Bone marrow smear
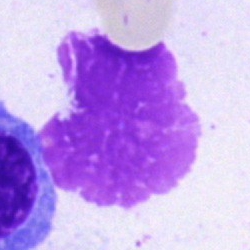 Q: What is shown here?
A: It is an artifact.